Bone marrow aspirate smear.
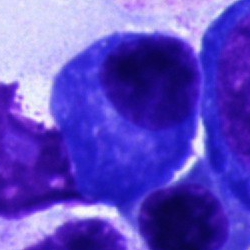
Classification — plasma cell.